Bone marrow smear · May-Grünwald-Giemsa/Pappenheim stain — 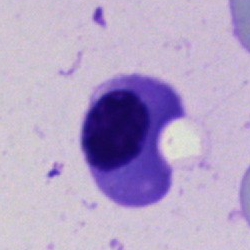 The cell is nucleated red cell.